250 by 250 pixels; single-cell crop; bone marrow aspirate smear
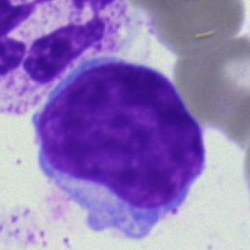
Q: What cell is this?
A: Other cell.